Brightfield microscopy, 40× oil immersion. Bone marrow aspirate smear — 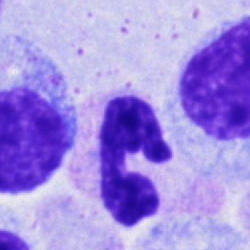 Morphology → segmented neutrophil.